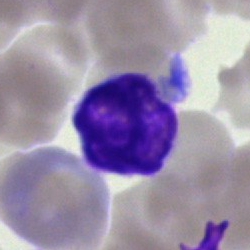

Morphology — lymphocyte.